Bone marrow aspirate smear; field centered on one cell: 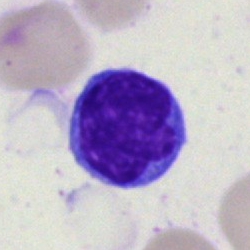

A lymphocyte.